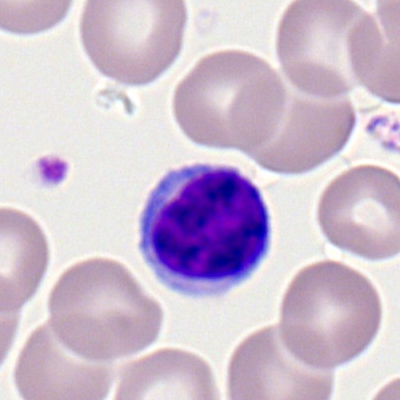
Specimen: peripheral blood smear.
Morphological class: typical lymphocyte.
Lineage: lymphoid.